Bone marrow aspirate smear:
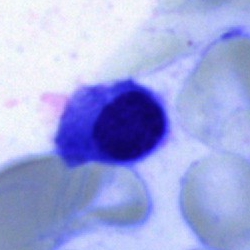The cell is erythroblast.